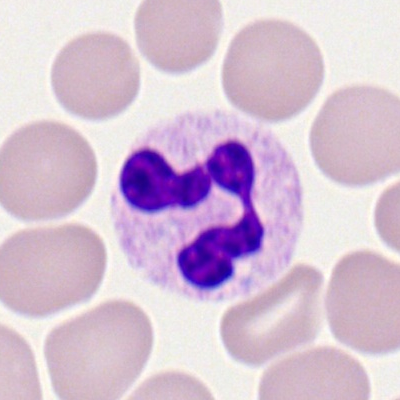
Peripheral blood film, cell at the center — polymorphonuclear neutrophil.